Pappenheim-stained · bone marrow smear
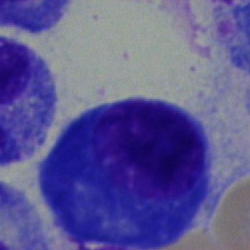Specimen: bone marrow smear.
Cell: plasma cell.
Lineage: lymphoid.